Bone marrow smear
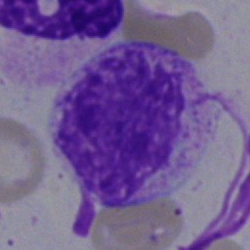
Morphology consistent with an artefact.